MGG-stained; bone marrow smear — 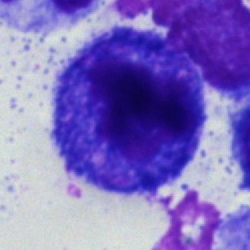

Specimen: bone marrow aspirate smear.
Classification: promyelocyte.
Lineage: myeloid.